May-Grünwald-Giemsa stain; bone marrow aspirate smear; field centered on one cell:
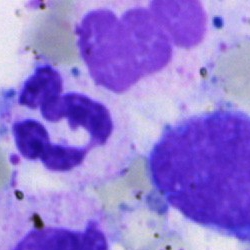

The cell type is polymorphonuclear neutrophil.